Brightfield microscopy, 40× oil immersion · bone marrow aspirate smear.
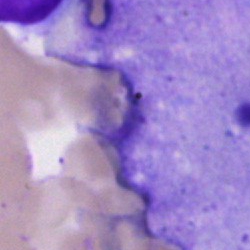 Q: What is shown here?
A: Artefact.